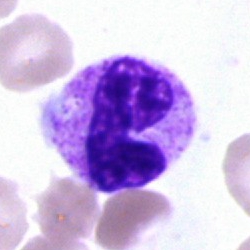Cell at the center identified as a polymorphonuclear neutrophil.